40× oil immersion; bone marrow smear; 250×250 px — 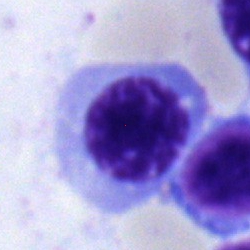

{"cell_type": "nucleated red cell", "lineage": "erythroid"}